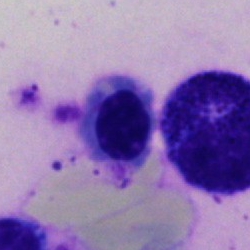

Specimen: bone marrow smear.
Cell type: erythroblast.
Lineage: erythroid.